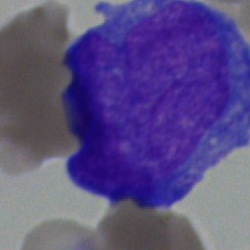Blast.